Bone marrow smear. Brightfield microscopy, 40× oil immersion:
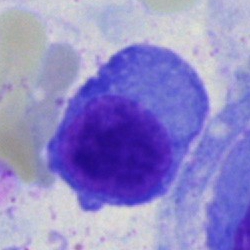
Q: What type of cell is this?
A: It is a plasmacyte.